Bone marrow smear:
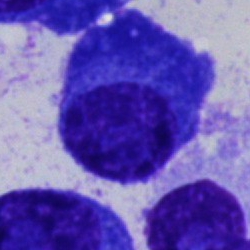Showing a plasma cell.